Cropped around one cell; peripheral blood smear: 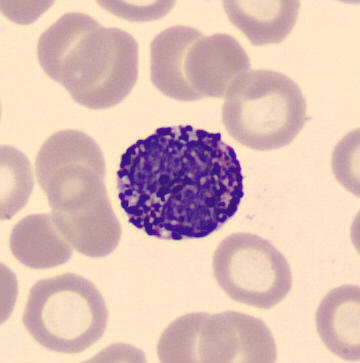
Showing a basophilic granulocyte.